Peripheral blood film.
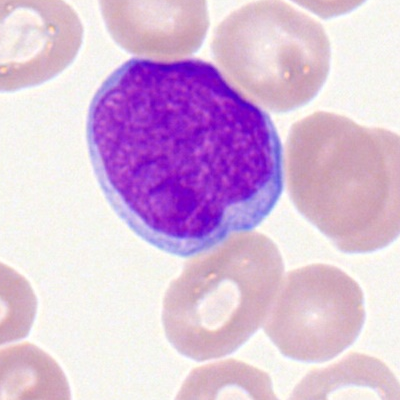

Cell at the center identified as a myeloblast.